Cell of interest centered in the field. Bone marrow aspirate smear:
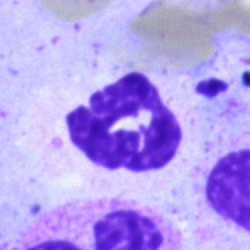

Q: What type of cell is this?
A: Polymorphonuclear neutrophil.